Bone marrow aspirate smear
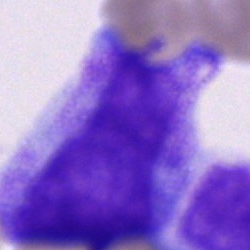 Unidentifiable cell.